Bone marrow aspirate smear.
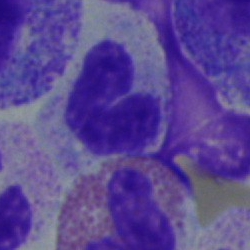
Q: Identify the cell.
A: A band-form neutrophil.